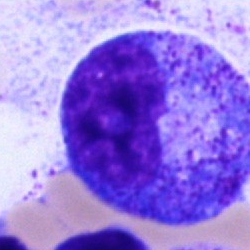 Cell type — promyelocyte.